Bone marrow smear.
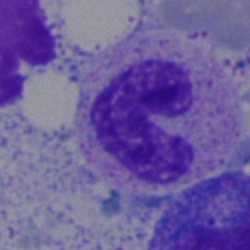Specimen: bone marrow smear.
Classification: neutrophil (band).